Bone marrow aspirate smear.
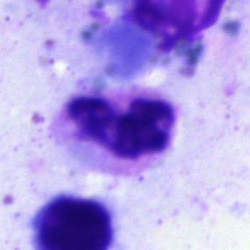 {"cell_type": "polymorphonuclear neutrophil", "lineage": "myeloid"}